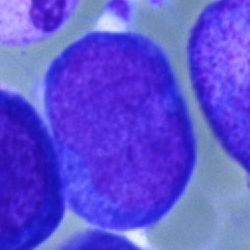 Cell at the center identified as a pronormoblast.